Bone marrow aspirate smear: 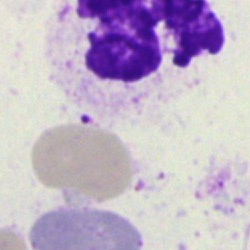

Q: What is shown here?
A: An artifact.